Bone marrow aspirate smear.
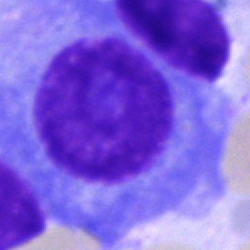

Morphology consistent with a plasma cell.